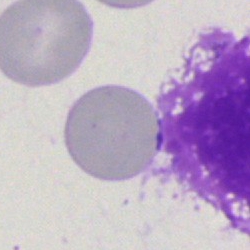

Morphological class — artifact.